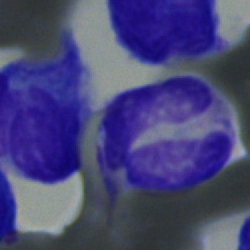 Cell type — neutrophil (segmented).